Bone marrow aspirate smear; 250×250.
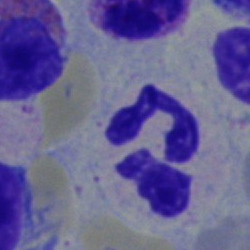

Morphological class — polymorphonuclear neutrophil.